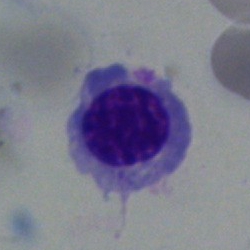

Cell: nucleated red cell.